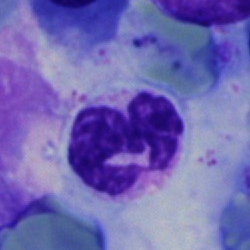 Q: Which cell type is shown here?
A: This is a polymorphonuclear neutrophil.